100× objective, oil immersion; peripheral blood film; image size 400×400.
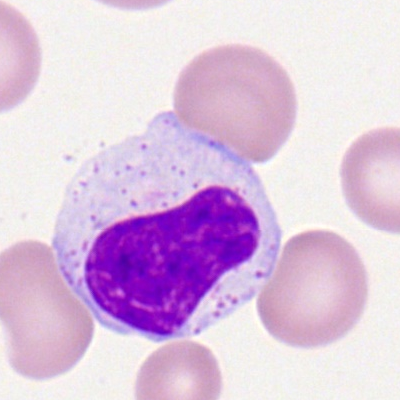 Morphology consistent with a lymphocyte.